Bone marrow aspirate smear — 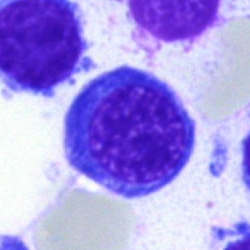Impression → nucleated red blood cell.